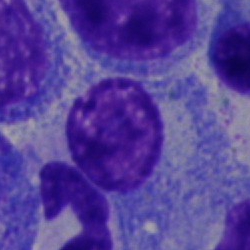Bone marrow aspirate smear, cell at the center — unidentifiable cell.